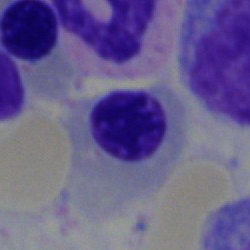
Cell type = nucleated red cell.